May-Grünwald-Giemsa/Pappenheim stain. Bone marrow smear — 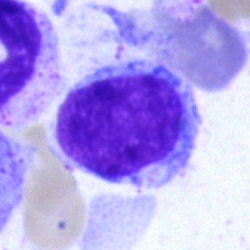Q: What is shown here?
A: Lymphocyte.